Cell of interest centered in the field. Bone marrow aspirate smear.
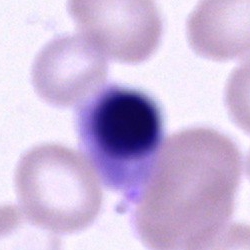Cell: unidentifiable cell.